Single-cell crop; bone marrow aspirate smear; 250×250
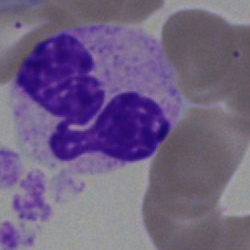This is a polymorphonuclear neutrophil.